250 by 250 pixels. Bone marrow aspirate smear — 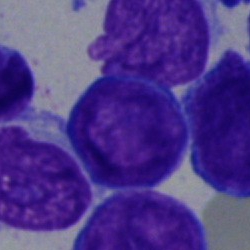Blast.